Peripheral blood film
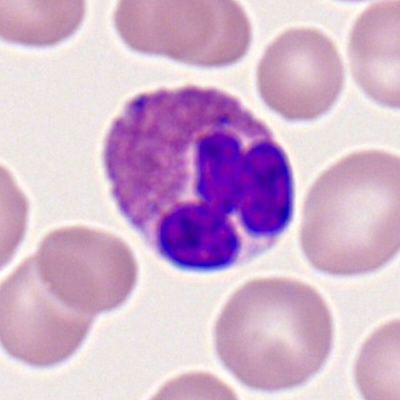

Eosinophil.